Bone marrow aspirate smear; brightfield, 40× oil-immersion objective.
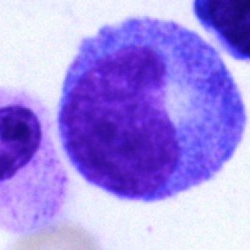
Q: What cell is this?
A: A progranulocyte.